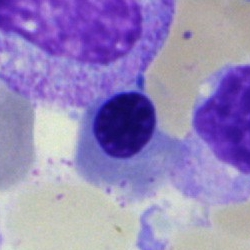 Normoblast.